Bone marrow smear. Field centered on one cell
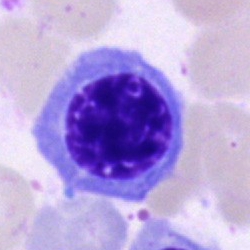
Cell type — normoblast.